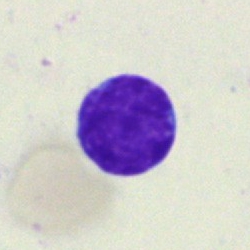Q: What type of cell is this?
A: This is a lymphocyte.